Bone marrow smear
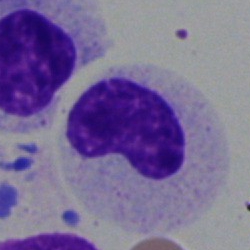

Cell — metamyelocyte.